Bone marrow aspirate smear. Cell of interest centered in the field. 40× objective, oil immersion.
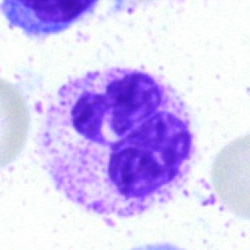Q: What type of cell is this?
A: A polymorphonuclear neutrophil.